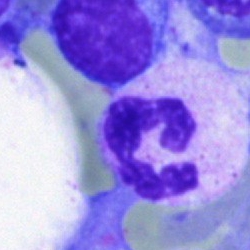 Showing a segmented neutrophil.